Bone marrow smear:
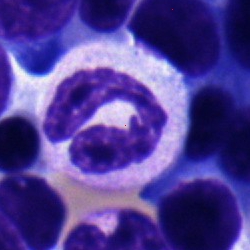Q: What is the morphological classification of this cell?
A: It is a neutrophil (segmented).